Bone marrow smear: 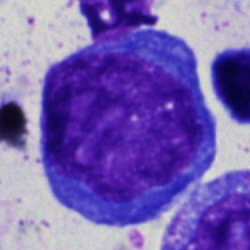Morphology consistent with a blast.